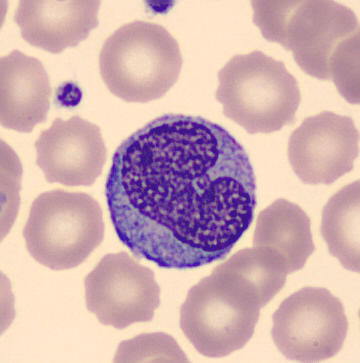

The cell shown is a monocyte.

Peripheral blood film. Cell of interest centered in the field.